MGG-stained. 250×250. Bone marrow smear.
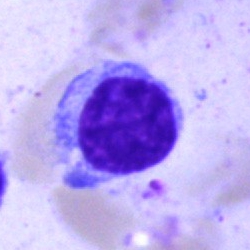 Morphological class: lymphocyte.